Bone marrow aspirate smear
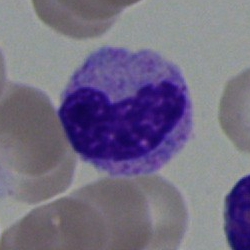Specimen: bone marrow aspirate smear.
Morphological class: metamyelocyte.
Lineage: myeloid.